Bone marrow smear; 250×250 — 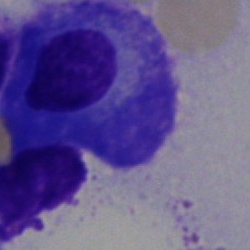

This is a plasmacyte.